Bone marrow aspirate smear:
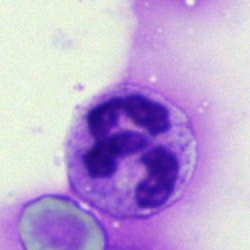

Morphological class: neutrophil (segmented).